Bone marrow aspirate smear · image size 250×250: 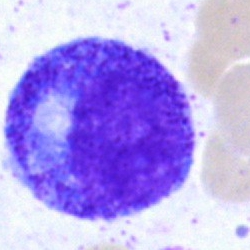

Cell type: promyelocyte.